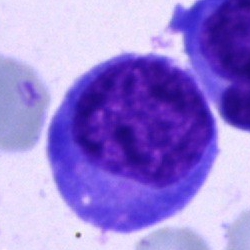 Impression — blast.